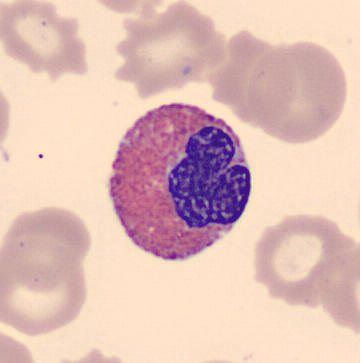

Morphology consistent with an eosinophil.
Peripheral blood smear.